Field centered on one cell. Bone marrow smear. May-Grünwald-Giemsa/Pappenheim stain:
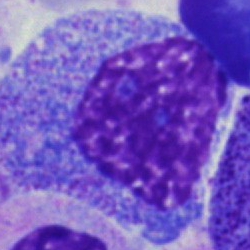

Morphology — promyelocyte.